Bone marrow aspirate smear · May-Grünwald-Giemsa stain · 250×250 — 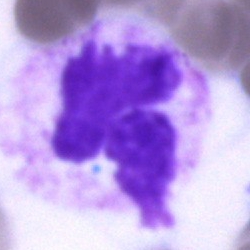Classification — segmented neutrophil.